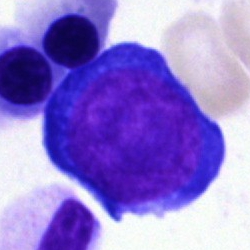
Q: What is the morphological classification of this cell?
A: This is a proerythroblast.